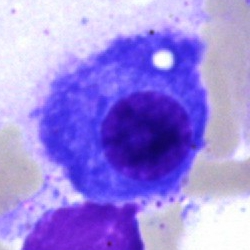
This is a plasma cell.